Bone marrow aspirate smear:
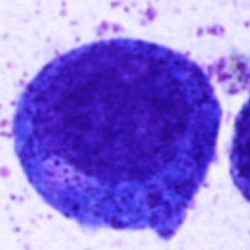 Specimen: bone marrow smear.
Morphological class: progranulocyte.
Lineage: myeloid.